Bone marrow aspirate smear: 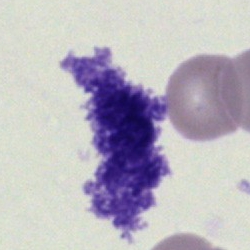

Cell: artifact.